Bone marrow smear. 250 by 250 pixels: 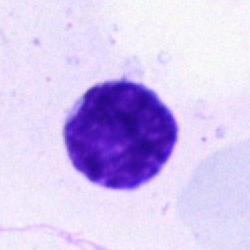Classification — lymphocyte.